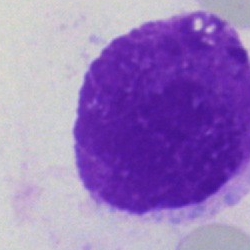
Specimen: bone marrow aspirate smear.
Classification: artefact.